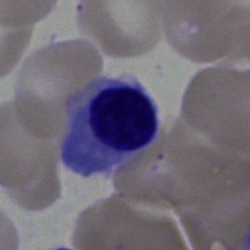 Morphological class = normoblast.